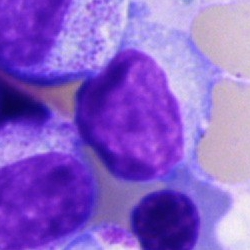Morphology → lymphocyte.